MGG-stained. Bone marrow aspirate smear. Field centered on one cell: 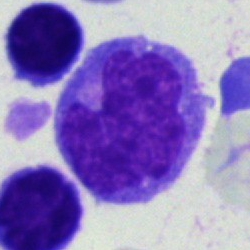Specimen: bone marrow smear.
Cell type: monocyte.
Lineage: myeloid.